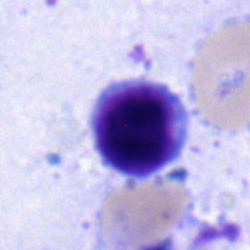
Cell: lymphocyte.